Single-cell crop; bone marrow aspirate smear; brightfield microscopy, 40× oil immersion: 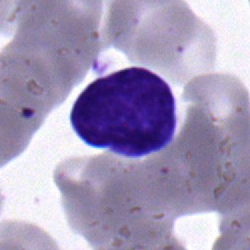

A lymphocyte.